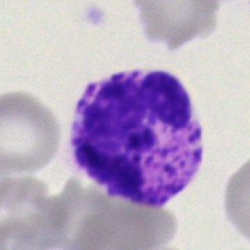 Morphological class = basophil.